Bone marrow smear — 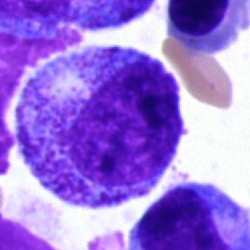 Morphology — promyelocyte.